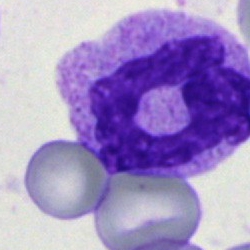 Showing a monocyte.